Bone marrow smear
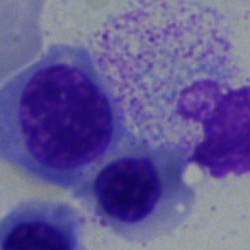Morphology consistent with a nucleated red blood cell.